Bone marrow smear · 250×250: 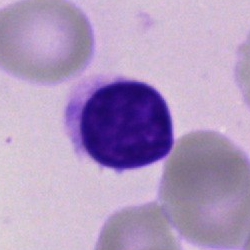 Impression → lymphocyte.